Bone marrow smear: 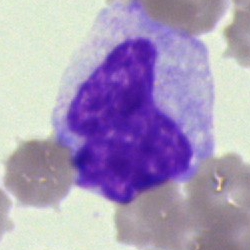 Morphological class: artefact.